250×250 px; bone marrow smear
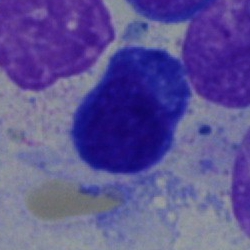 Morphology consistent with a plasmacyte.